Bone marrow aspirate smear:
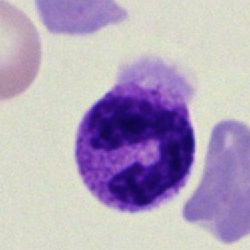
Cell at the center identified as a neutrophil (segmented).